May-Grünwald-Giemsa-stained; cropped around one cell; peripheral blood film — 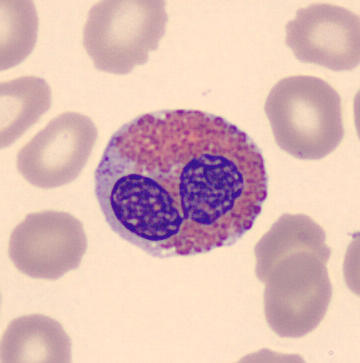Morphology — eosinophil.